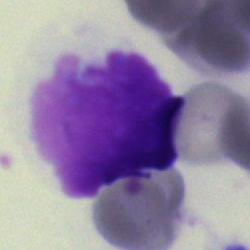 Morphology → artefact.